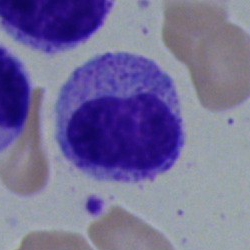
{"cell_type": "metamyelocyte", "lineage": "myeloid"}